Romanowsky stain · peripheral blood smear
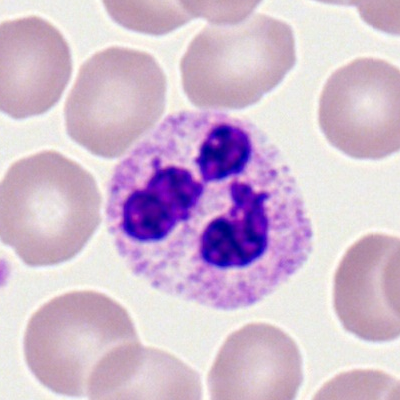 Cell type: neutrophil (segmented).